Peripheral blood smear — 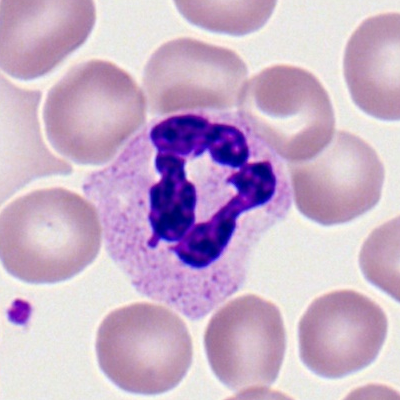Q: Identify the cell.
A: A polymorphonuclear neutrophil.